Peripheral blood smear
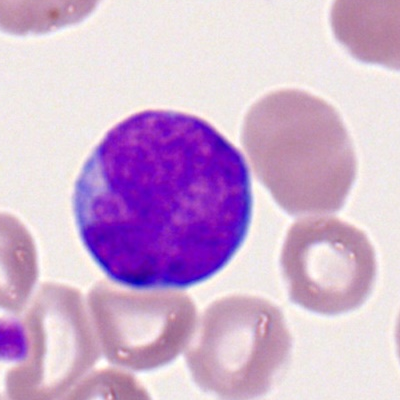

Myeloblast.